40× oil immersion. MGG-stained. Bone marrow aspirate smear: 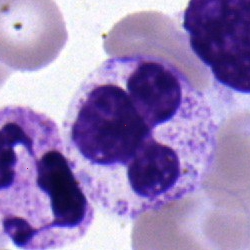

A segmented neutrophil.